40× objective, oil immersion; cell of interest centered in the field; bone marrow smear
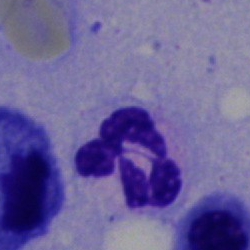
Cell type — polymorphonuclear neutrophil.